Bone marrow smear — 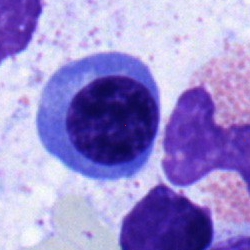Impression — normoblast.